Bone marrow aspirate smear — 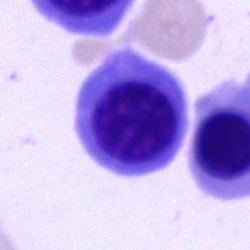

Specimen: bone marrow smear.
Cell type: nucleated red cell.